MGG-stained; bone marrow smear.
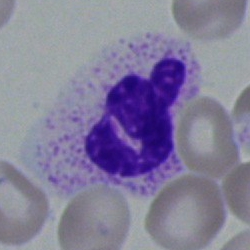
Q: Which cell type is shown here?
A: This is a neutrophil (segmented).